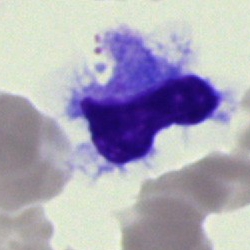 The cell is artefact.